Bone marrow aspirate smear:
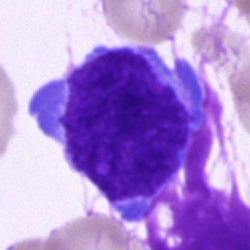 Q: What is shown here?
A: Blast cell.